Bone marrow smear:
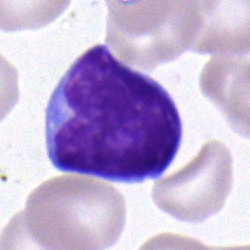 The morphological class is lymphocyte.